Bone marrow aspirate smear
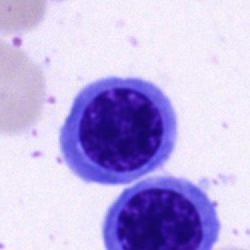
Specimen: bone marrow smear.
Cell: nucleated red blood cell.
Lineage: erythroid.